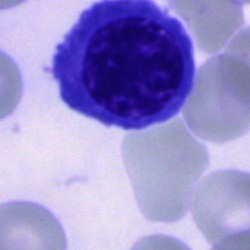
A nucleated red blood cell on a bone marrow smear.